Bone marrow smear: 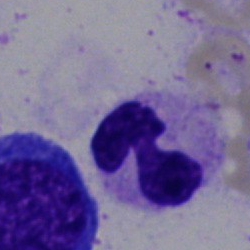

Cell type: polymorphonuclear neutrophil.